Bone marrow smear · image size 250×250:
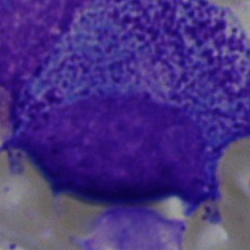Morphology consistent with a promyelocyte.